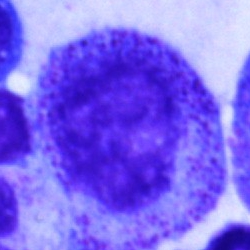Cell: promyelocyte.